Bone marrow aspirate smear · 40× objective, oil immersion · field centered on one cell: 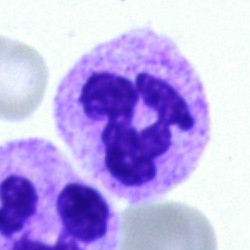 Showing a neutrophil (segmented).